Bone marrow smear · single-cell crop: 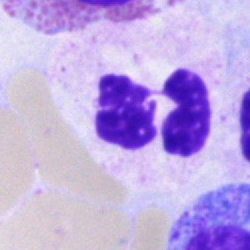
Segmented neutrophil.